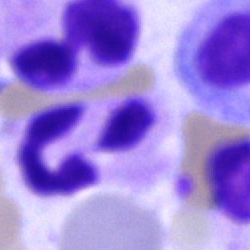Specimen: bone marrow aspirate smear.
Classification: polymorphonuclear neutrophil.
Lineage: myeloid.